Bone marrow aspirate smear.
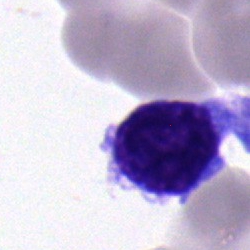

Classification — lymphocyte.